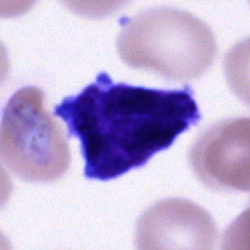 This is an unidentifiable cell.